Bone marrow smear; single-cell crop
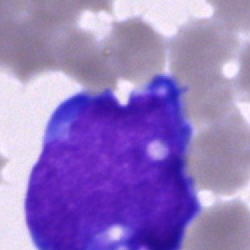
Cell — blast cell.